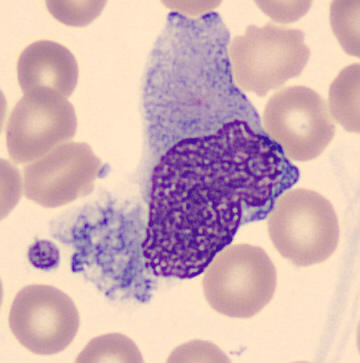A monocyte on a peripheral blood smear.